40× objective, oil immersion · bone marrow aspirate smear · field centered on one cell:
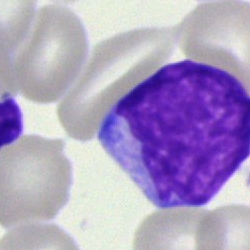Morphological class — blast.